250 by 250 pixels · bone marrow aspirate smear
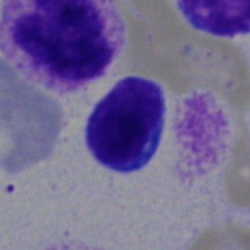 Q: What cell is this?
A: This is a lymphocyte.